Bone marrow smear:
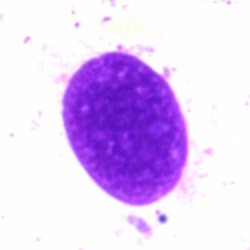Impression — artifact.